Bone marrow aspirate smear. MGG-stained. Cropped around one cell
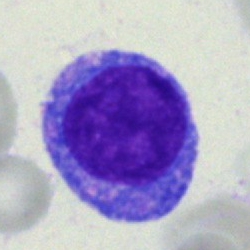Morphological class: blast.